40× objective, oil immersion; image size 250×250; bone marrow smear: 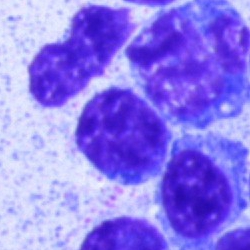
{"cell_type": "lymphocyte", "lineage": "lymphoid"}